Cell of interest centered in the field · bone marrow smear:
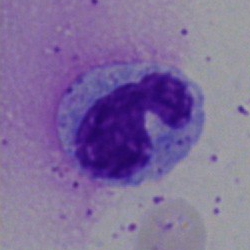
Q: What cell is this?
A: Segmented neutrophil.